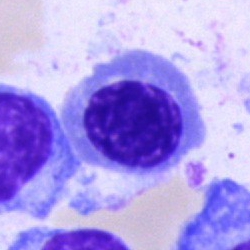

Single-cell crop from a bone marrow smear: erythroblast.